Bone marrow aspirate smear; 40× objective, oil immersion:
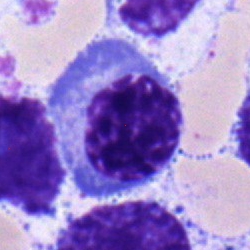

Showing a normoblast.